Bone marrow aspirate smear · 250×250 px.
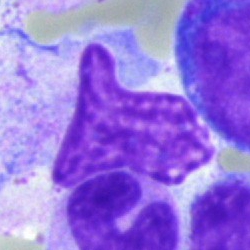 Artefact.